Peripheral blood film
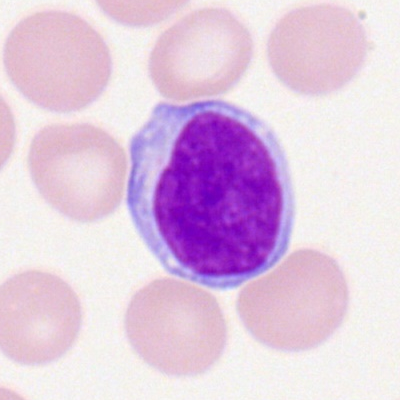 Specimen: peripheral blood film.
Morphological class: typical lymphocyte.